250 by 250 pixels; bone marrow smear — 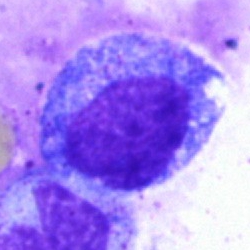Q: Identify the cell.
A: It is a promyelocyte.